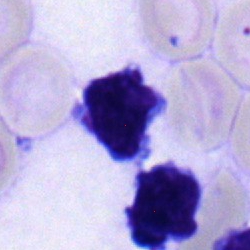 Morphological class = lymphocyte.